Bone marrow aspirate smear; 250×250 px
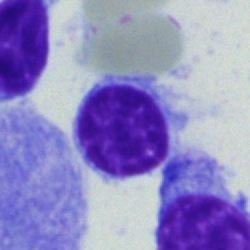

The cell shown is a lymphocyte.